Bone marrow aspirate smear. Cell of interest centered in the field. 250 by 250 pixels.
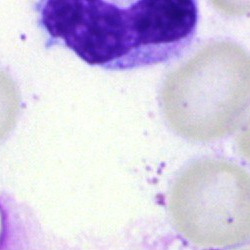

Q: What is the morphological classification of this cell?
A: This is an unidentifiable cell.